Bone marrow smear.
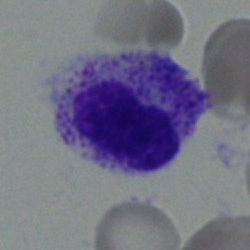Q: Identify the cell.
A: This is a metamyelocyte.